Bone marrow smear. Brightfield microscopy, 40× oil immersion.
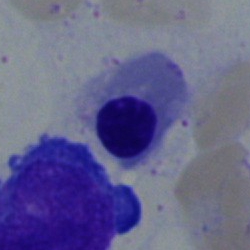Q: Which cell type is shown here?
A: A nucleated red blood cell.